250×250 px; bone marrow smear; field centered on one cell
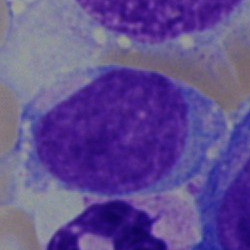

Blast cell.